Bone marrow smear. Single-cell crop. 250×250 — 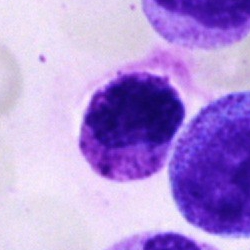 The cell type is basophil.